May-Grünwald-Giemsa stain · 250×250 · bone marrow aspirate smear — 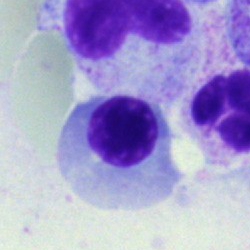

Specimen: bone marrow smear.
Cell type: normoblast.
Lineage: erythroid.